MGG-stained · 250×250 · bone marrow smear — 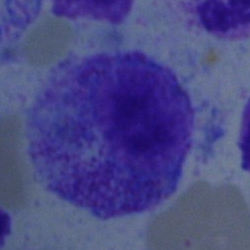
{"cell_type": "myelocyte", "lineage": "myeloid"}